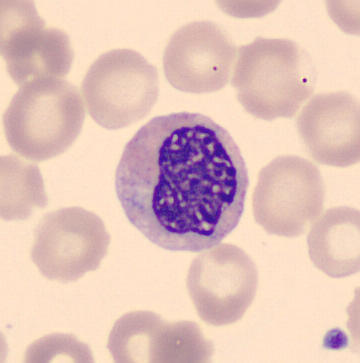
Preparation: Peripheral blood film. Q: What is shown here?
A: It is a metamyelocyte.